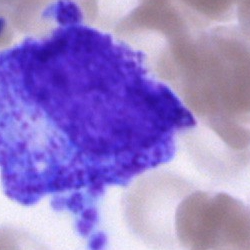
This is a promyelocyte.